Bone marrow aspirate smear. Brightfield microscopy, 40× oil immersion. 250×250:
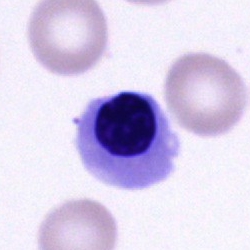 Morphology — nucleated red cell.